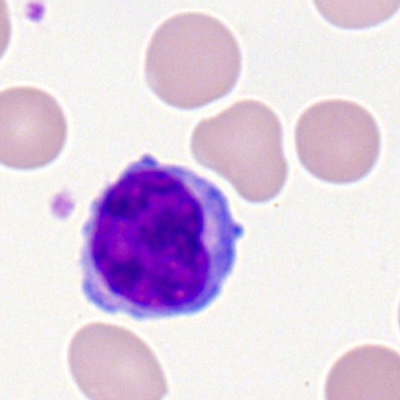Morphology — typical lymphocyte.